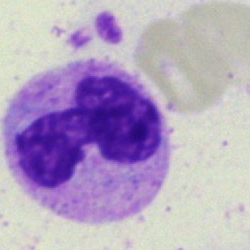A neutrophil (segmented) on a bone marrow smear.